Image size 250×250; bone marrow smear; May-Grünwald-Giemsa/Pappenheim stain — 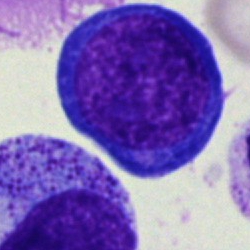
Cell at the center identified as an erythroblast.